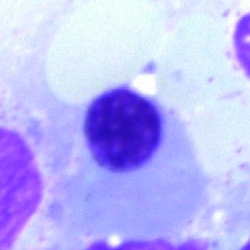

Q: What is the morphological classification of this cell?
A: A normoblast.